250×250 px; cropped around one cell; bone marrow smear.
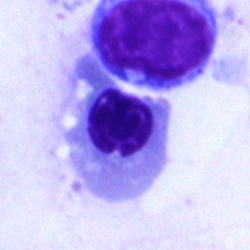

Morphology → nucleated red cell.